Bone marrow smear; field centered on one cell; brightfield microscopy, 40× oil immersion.
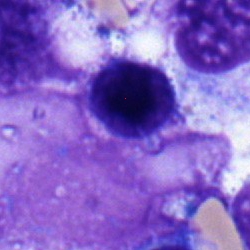Morphology → lymphocyte.